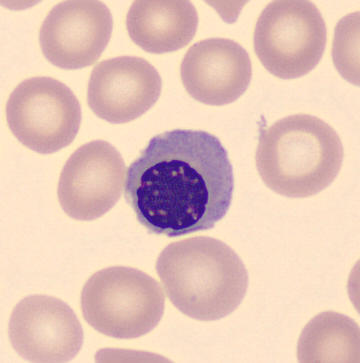 Morphology — nucleated red cell.